Bone marrow aspirate smear: 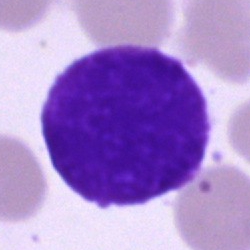
The cell is artifact.